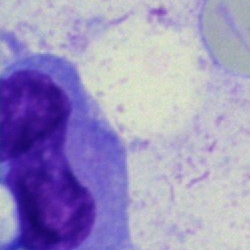
{"cell_type": "artifact"}